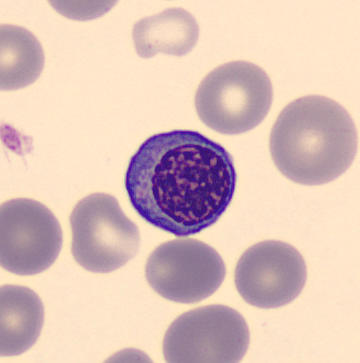 Cell type = nucleated red cell.